Bone marrow smear; cropped around one cell:
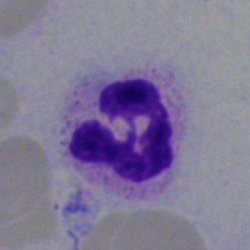
A segmented neutrophil.